Image size 250×250. Bone marrow aspirate smear
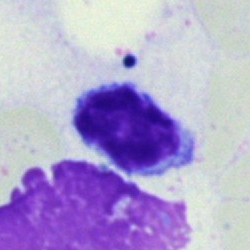 Specimen: bone marrow smear.
Morphological class: lymphocyte.